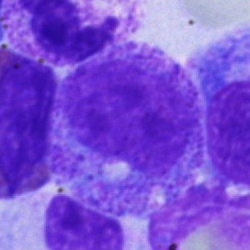

Cell type: myelocyte.